Bone marrow smear — 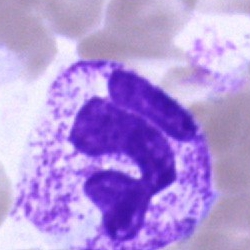 Q: What is shown here?
A: It is a polymorphonuclear neutrophil.